Bone marrow smear. 40× objective, oil immersion:
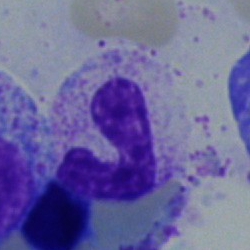

Specimen: bone marrow aspirate smear.
Cell type: neutrophil (band).